Bone marrow aspirate smear.
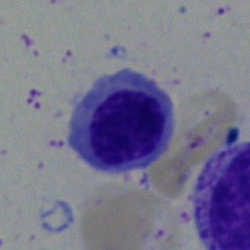Showing a nucleated red cell.